Pappenheim-stained · bone marrow smear · image size 250×250: 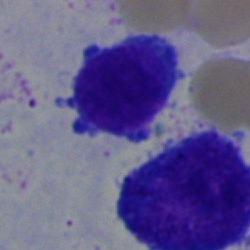This is a lymphocyte.